Bone marrow smear — 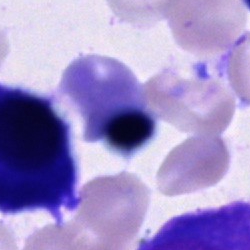 The cell is unidentifiable cell.